Bone marrow smear: 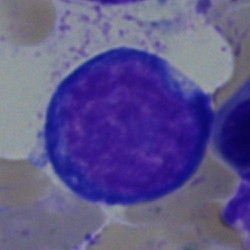 Q: What type of cell is this?
A: This is a pronormoblast.